Peripheral blood smear — 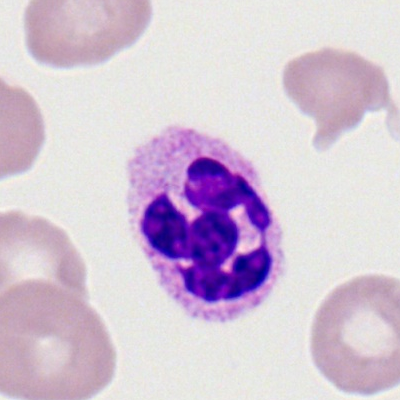Morphological class: neutrophil (segmented).